Image size 250×250. Bone marrow smear:
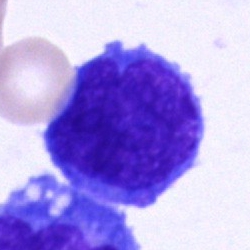 Impression — blast cell.